Cropped around one cell · bone marrow aspirate smear — 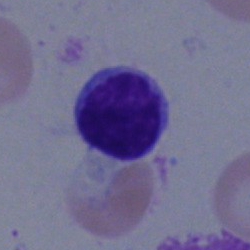Cell: lymphocyte.